Brightfield, 40× oil-immersion objective; bone marrow aspirate smear
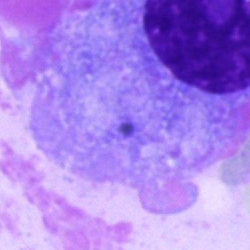Morphology — plasmacyte.